250×250. Bone marrow smear. Field centered on one cell:
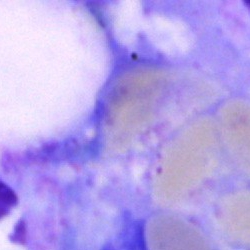

Specimen: bone marrow aspirate smear.
Morphological class: artifact.